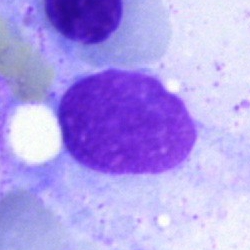Single-cell crop from a bone marrow smear: artefact.